Image size 250×250; bone marrow aspirate smear
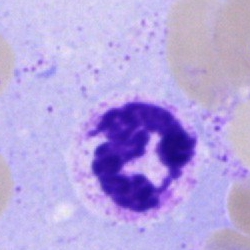 Impression → neutrophil (segmented).